Bone marrow smear. 40× objective, oil immersion — 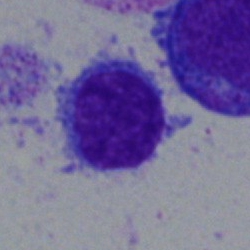
Morphological class = lymphocyte.